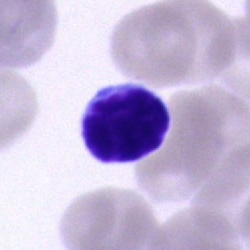

Specimen: bone marrow smear.
Morphological class: lymphocyte.
Lineage: lymphoid.